Bone marrow smear
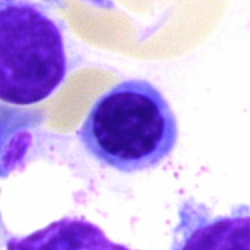 Specimen: bone marrow aspirate smear.
Cell: erythroblast.
Lineage: erythroid.